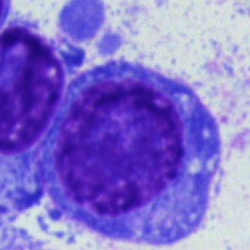
Q: What cell is this?
A: Plasmacyte.